Brightfield microscopy, 40× oil immersion. Bone marrow aspirate smear — 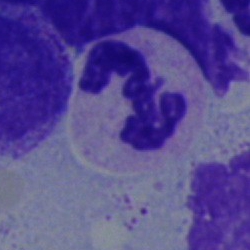Morphology consistent with a segmented neutrophil.